Bone marrow aspirate smear:
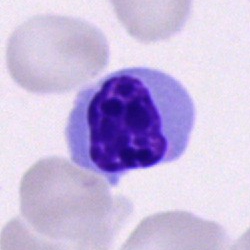Cell at the center identified as an erythroblast.